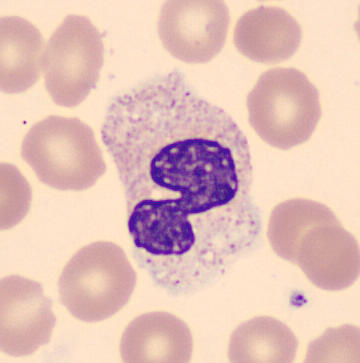Morphology consistent with a segmented neutrophil.